Bone marrow aspirate smear: 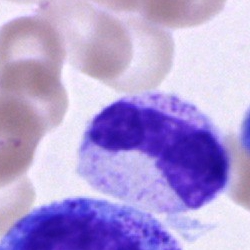This is a neutrophil (band).